Bone marrow aspirate smear.
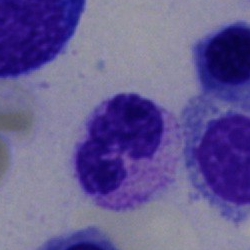Q: Identify the cell.
A: It is a polymorphonuclear neutrophil.